Bone marrow aspirate smear.
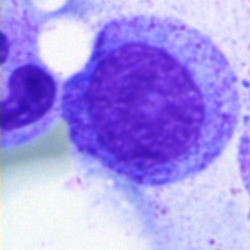

Specimen: bone marrow aspirate smear.
Cell: progranulocyte.
Lineage: myeloid.